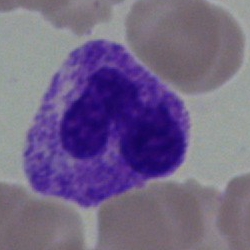 {"cell_type": "band-form neutrophil"}